Bone marrow smear:
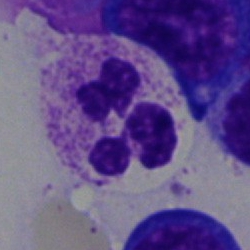 The cell shown is a neutrophil (segmented).